250×250 · bone marrow aspirate smear
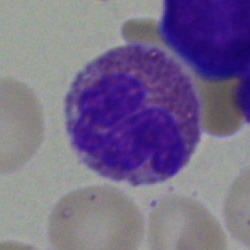
Eosinophil.